Bone marrow aspirate smear. Cell of interest centered in the field: 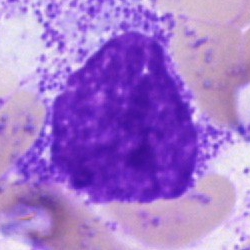 Morphology → artifact.